Bone marrow smear:
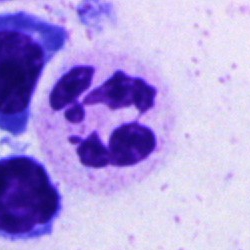

Specimen: bone marrow aspirate smear.
Cell: neutrophil (segmented).
Lineage: myeloid.